Cropped around one cell; bone marrow aspirate smear — 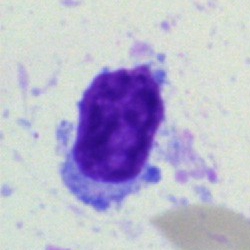Morphology consistent with a lymphocyte.